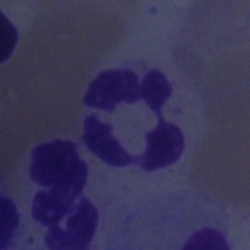
Morphology — neutrophil (segmented).